Image size 250×250 · 40× oil immersion · bone marrow aspirate smear — 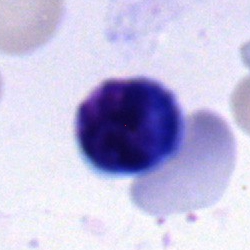The classification is nucleated red cell.